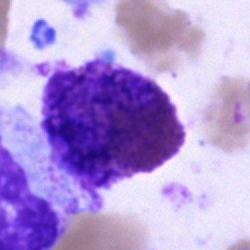
The cell type is eosinophil.